Pappenheim-stained. Cell of interest centered in the field. Bone marrow aspirate smear:
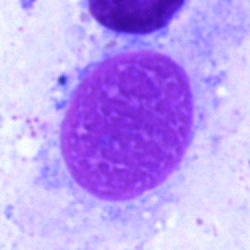{"cell_type": "artefact"}